Bone marrow aspirate smear; MGG-stained; image size 250×250 — 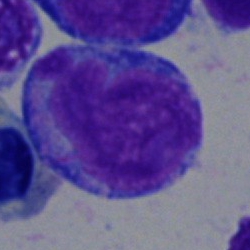
Impression → blast cell.